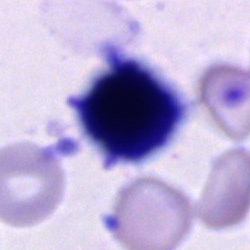

Cell: unidentifiable cell.